Bone marrow smear:
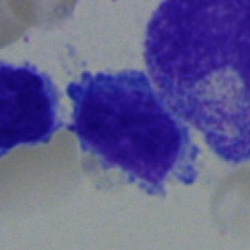
Morphology → lymphocyte.